Single-cell crop · bone marrow aspirate smear — 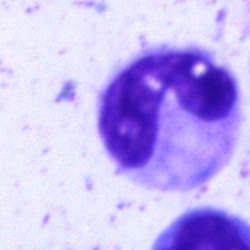 Morphological class — neutrophil (band).